Bone marrow aspirate smear.
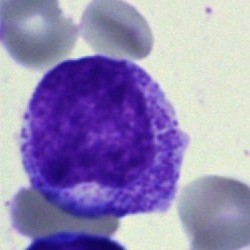 This is a myelocyte.